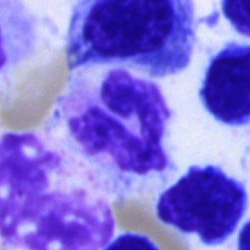
A segmented neutrophil on a bone marrow smear.